Cell of interest centered in the field. Bone marrow aspirate smear — 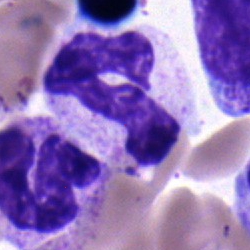 A band-form neutrophil.